250 by 250 pixels. May-Grünwald-Giemsa/Pappenheim stain. Bone marrow smear:
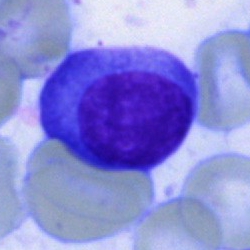The classification is plasma cell.